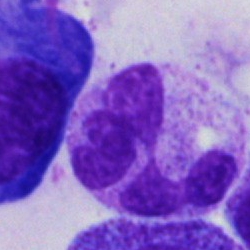

Morphological class: neutrophil (segmented).